40× oil immersion. Bone marrow aspirate smear
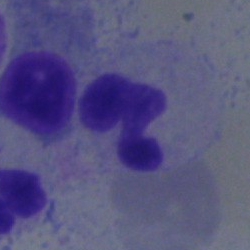The cell is neutrophil (segmented).